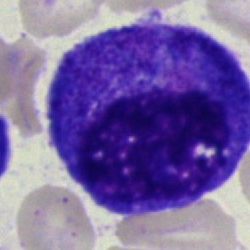

Bone marrow aspirate smear, cell at the center — progranulocyte.